Bone marrow aspirate smear:
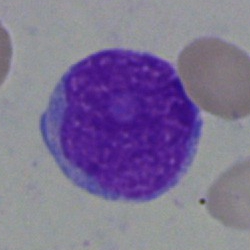

Morphological class: blast.